Bone marrow smear; Pappenheim-stained; 40× oil immersion: 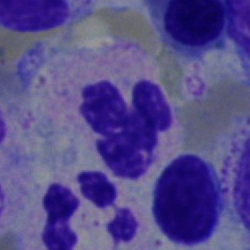

Morphological class — segmented neutrophil.